Bone marrow aspirate smear.
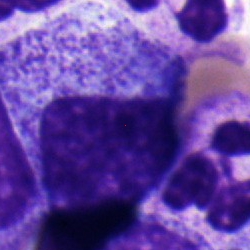 Cell at the center identified as a myelocyte.